250 by 250 pixels. Bone marrow smear: 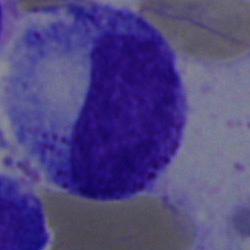The cell shown is a promyelocyte.